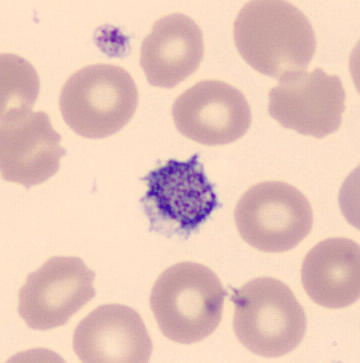 Preparation: 360×363. Peripheral blood smear.

Impression — platelet (thrombocyte).